Bone marrow smear.
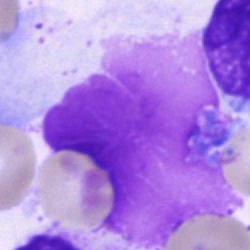
Specimen: bone marrow smear.
Cell: artefact.